Peripheral blood smear.
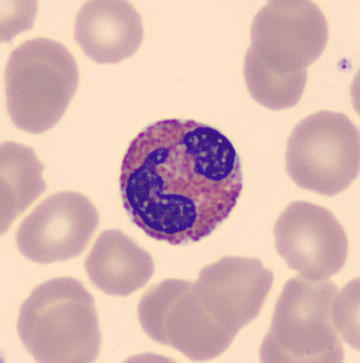
Specimen: peripheral blood smear.
Cell: eosinophilic granulocyte.
Lineage: myeloid.